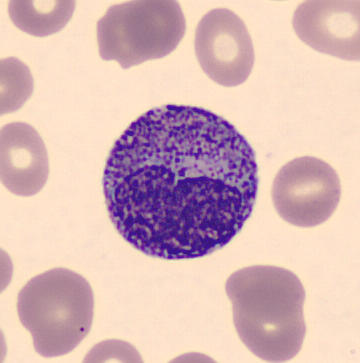Preparation: MGG stain. Peripheral blood smear. Q: What type of cell is this?
A: This is a progranulocyte.